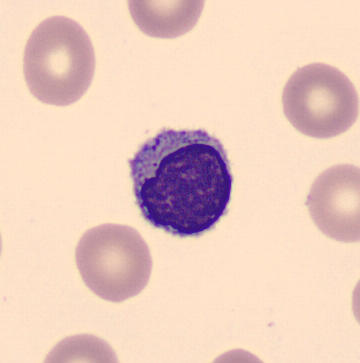Peripheral blood film; 360×363 px. The cell shown is a lymphocyte.